Bone marrow aspirate smear — 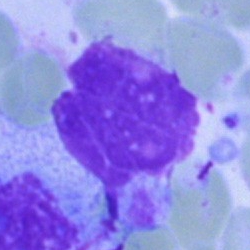
This is an artifact.